Bone marrow smear
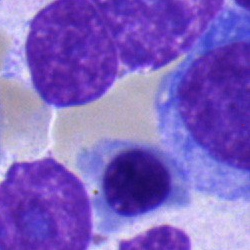Classification — plasma cell.